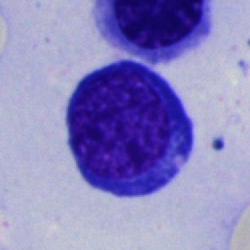

Specimen: bone marrow aspirate smear.
Cell: erythroblast.
Lineage: erythroid.